Bone marrow smear.
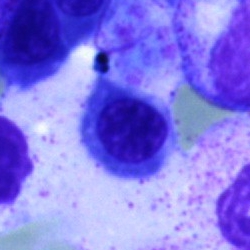
{"cell_type": "nucleated red blood cell", "lineage": "erythroid"}